Field centered on one cell · Pappenheim-stained · bone marrow aspirate smear.
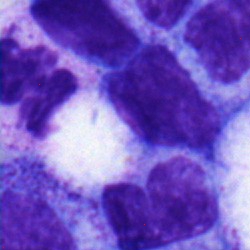 Cell: polymorphonuclear neutrophil.